Bone marrow aspirate smear:
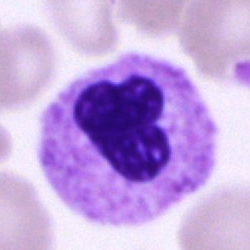Impression — segmented neutrophil.